May-Grünwald-Giemsa stain. 40× objective, oil immersion. Bone marrow aspirate smear.
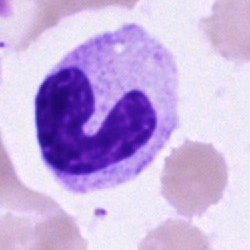

Specimen: bone marrow smear.
Classification: band neutrophil.